Bone marrow aspirate smear:
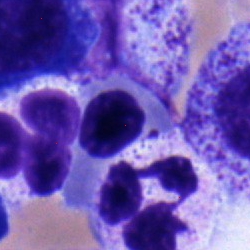Cell at the center identified as an erythroblast.